Peripheral blood film
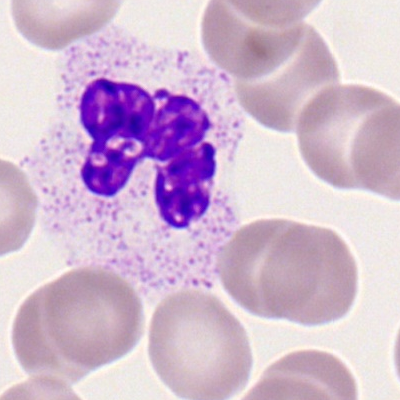 Morphology consistent with a segmented neutrophil.